Bone marrow smear — 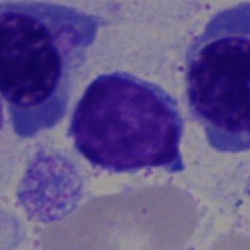The classification is lymphocyte.